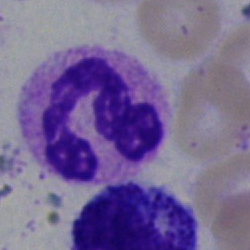
Bone marrow smear showing a neutrophil (segmented).